Bone marrow aspirate smear. May-Grünwald-Giemsa/Pappenheim stain. 250 by 250 pixels — 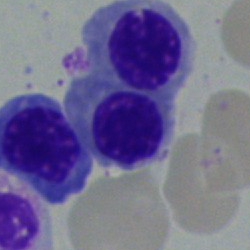 Morphological class — nucleated red blood cell.